Peripheral blood smear · field centered on one cell — 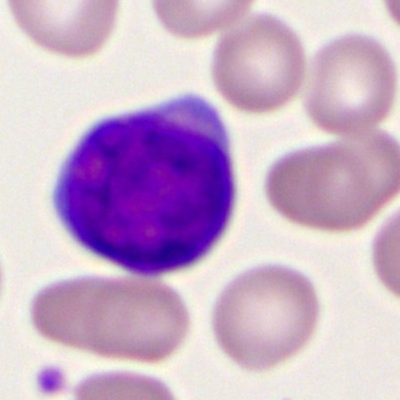
{"cell_type": "myeloblast", "lineage": "myeloid"}